Brightfield microscopy, 40× oil immersion; bone marrow aspirate smear:
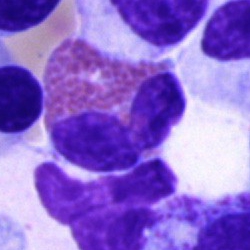Eosinophilic granulocyte.